Cell of interest centered in the field. Bone marrow smear:
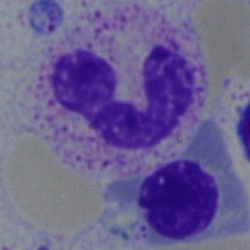 The morphological class is neutrophil (band).